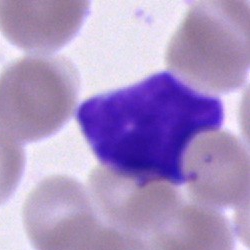This is an artefact.